Bone marrow smear: 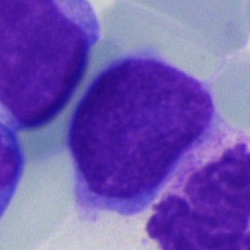
Impression — blast.